Bone marrow aspirate smear.
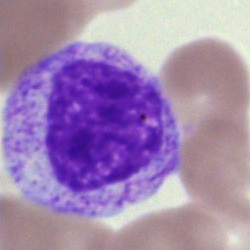 Specimen: bone marrow smear.
Morphological class: myelocyte.